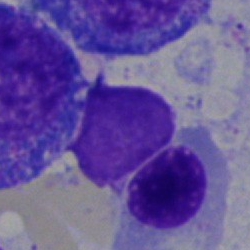 Cell type — normoblast.